Bone marrow aspirate smear.
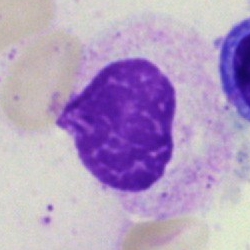
An artifact.